Bone marrow smear. 250×250 px:
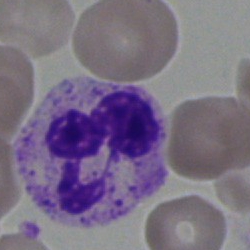The cell is polymorphonuclear neutrophil.